Bone marrow smear; brightfield microscopy, 40× oil immersion; May-Grünwald-Giemsa/Pappenheim stain: 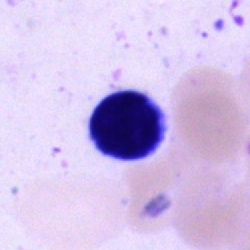

Showing a lymphocyte.